Bone marrow smear.
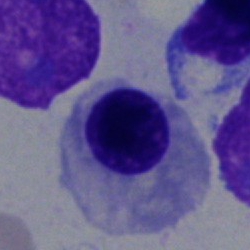

Morphology consistent with a normoblast.